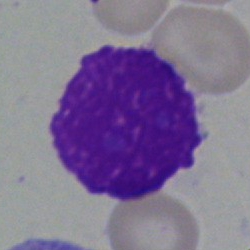Showing an artefact.